Bone marrow aspirate smear; cropped around one cell: 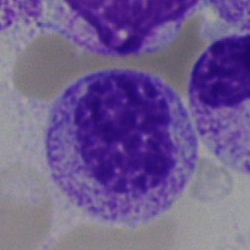
Cell — myelocyte.